360×363; peripheral blood film:
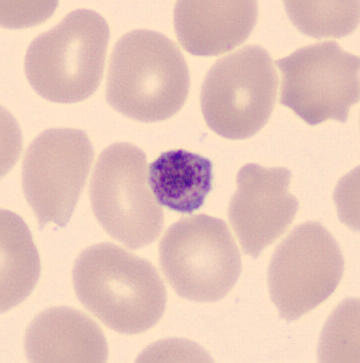
Q: What is shown here?
A: It is a thrombocyte.